Bone marrow aspirate smear. 250 by 250 pixels. 40× objective, oil immersion:
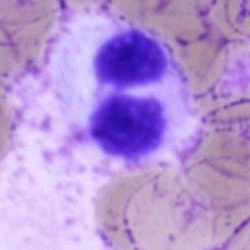Cell = segmented neutrophil.